Bone marrow aspirate smear: 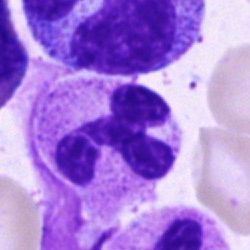Showing a polymorphonuclear neutrophil.